Bone marrow aspirate smear: 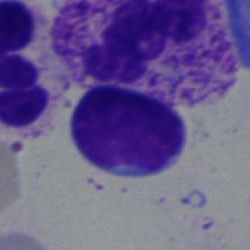
Cell type: lymphocyte.